Brightfield, 40× oil-immersion objective · bone marrow smear.
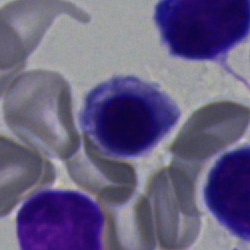Cell = erythroblast.